Bone marrow smear.
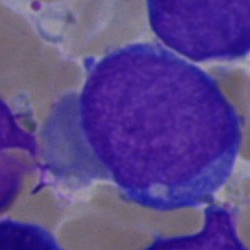 Impression — blast.